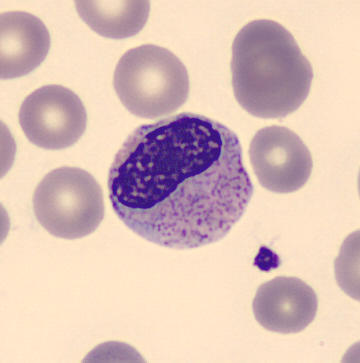
Acquisition: Peripheral blood smear; CellaVision DM96 digital cell image.
This is a metamyelocyte.